Single-cell crop. Bone marrow aspirate smear — 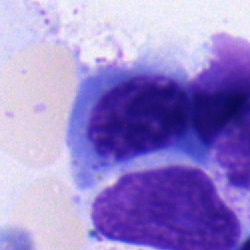 The cell shown is a normoblast.